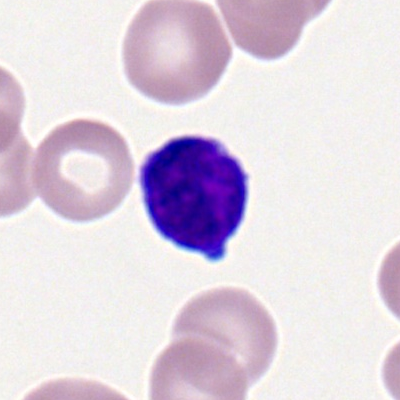Peripheral blood smear showing a lymphocyte.